Bone marrow aspirate smear:
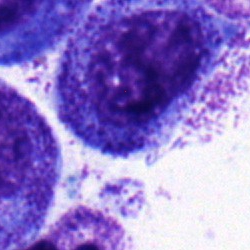
A promyelocyte.